Cell of interest centered in the field. Bone marrow aspirate smear. 40× oil immersion:
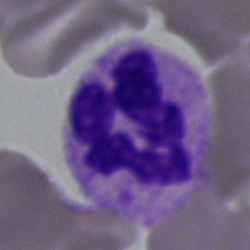Morphological class = neutrophil (segmented).